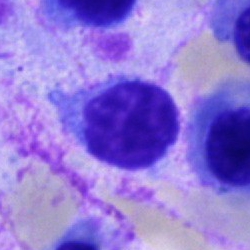Specimen: bone marrow aspirate smear.
Cell: lymphocyte.
Lineage: lymphoid.